Bone marrow smear · 250×250 px: 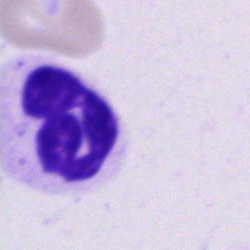Neutrophil (segmented).